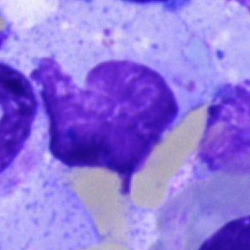 Impression → artefact.